Bone marrow aspirate smear. Field centered on one cell — 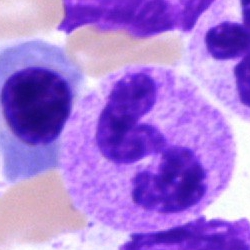

Specimen: bone marrow aspirate smear.
Classification: neutrophil (segmented).